Bone marrow aspirate smear; 250×250 px
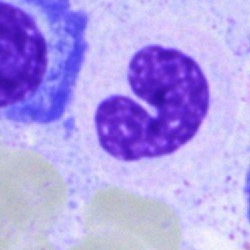 Specimen: bone marrow smear.
Classification: band-form neutrophil.